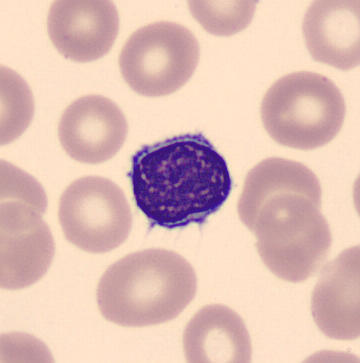
Single-cell crop. Specimen: peripheral blood film.
Cell type: lymphocyte.
Lineage: lymphoid.